May-Grünwald-Giemsa stain · bone marrow aspirate smear.
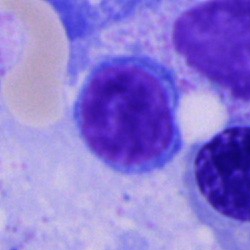 Morphological class: lymphocyte.